Bone marrow smear.
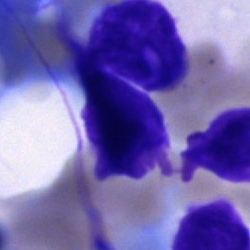 Artefact.